Bone marrow aspirate smear; 250×250
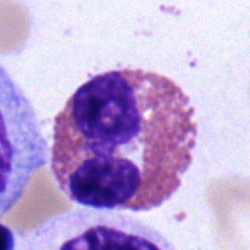

The classification is eosinophil.